Image size 400×400. Peripheral blood smear
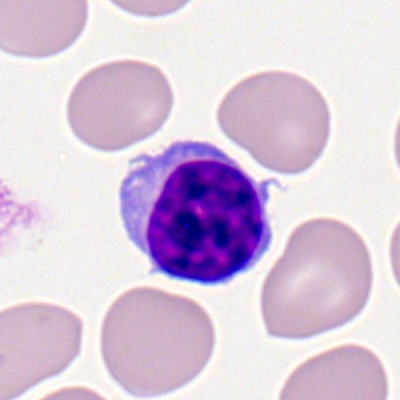

Specimen: peripheral blood film.
Cell: typical lymphocyte.